Peripheral blood film.
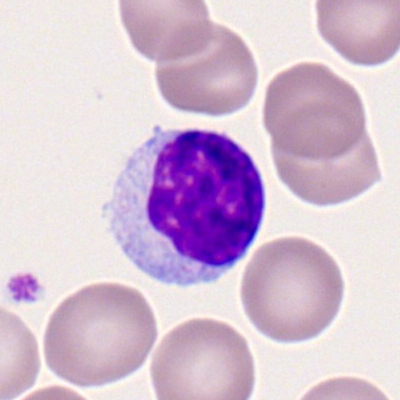 Specimen: peripheral blood film.
Classification: typical lymphocyte.